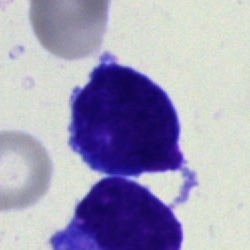A blast.